Bone marrow smear; 250×250 px.
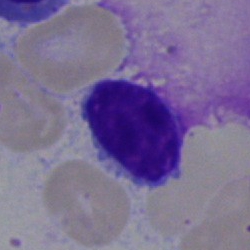Specimen: bone marrow smear.
Morphological class: lymphocyte.
Lineage: lymphoid.